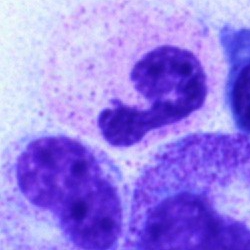

Q: What cell is this?
A: This is a neutrophil (segmented).